Field centered on one cell. 250×250. Bone marrow aspirate smear
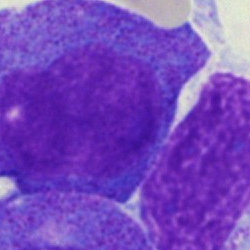 Specimen: bone marrow aspirate smear.
Morphological class: progranulocyte.
Lineage: myeloid.